Field centered on one cell. Peripheral blood film: 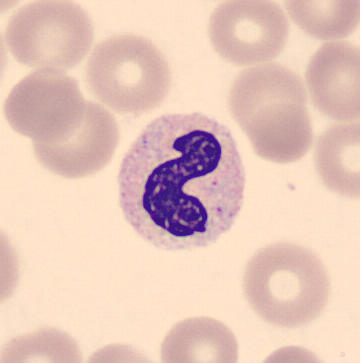
Impression → band neutrophil.